MGG-stained. Bone marrow smear. Single-cell crop.
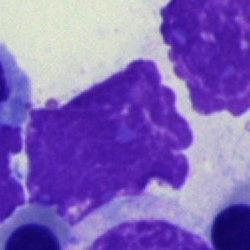

Morphological class: artifact.